Bone marrow smear:
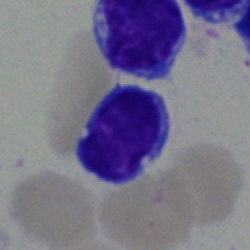 Impression — lymphocyte.